Peripheral blood smear:
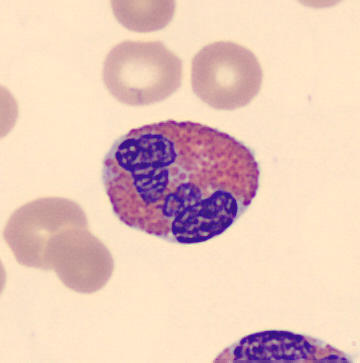 Cell — eosinophil.